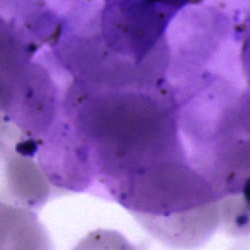 Artefact.